Bone marrow smear; May-Grünwald-Giemsa stain:
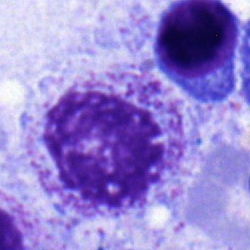Morphology consistent with a myelocyte.